Field centered on one cell · brightfield, 40× oil-immersion objective · bone marrow smear — 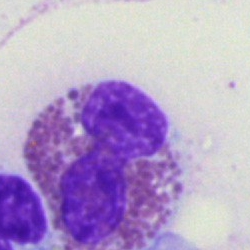This is an eosinophil.